MGG-stained · bone marrow aspirate smear
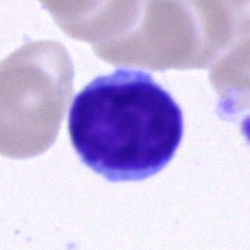 Impression → lymphocyte.